Bone marrow aspirate smear · image size 250×250.
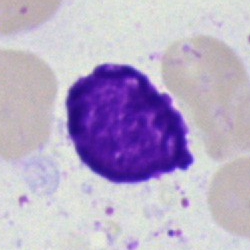Showing an artifact.